Bone marrow aspirate smear · brightfield microscopy, 40× oil immersion · cell of interest centered in the field:
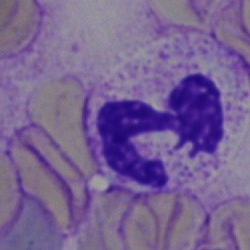 Specimen: bone marrow aspirate smear.
Cell type: polymorphonuclear neutrophil.